Pappenheim-stained. Bone marrow aspirate smear.
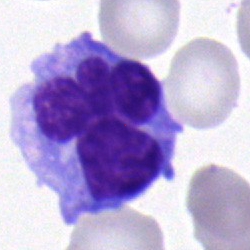 The classification is monocyte.